Bone marrow smear; 40× oil immersion
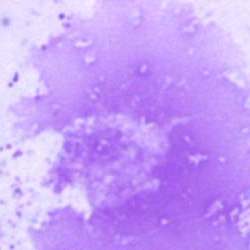Specimen: bone marrow smear.
Morphological class: artefact.